Bone marrow aspirate smear
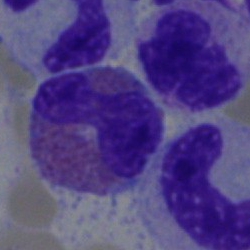 Specimen: bone marrow aspirate smear.
Cell: eosinophilic granulocyte.
Lineage: myeloid.